Bone marrow smear: 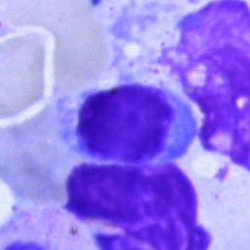Lymphocyte.